Bone marrow smear — 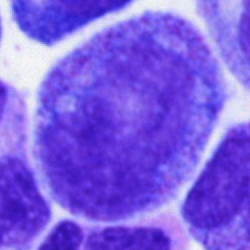 A progranulocyte.